250×250 · bone marrow aspirate smear.
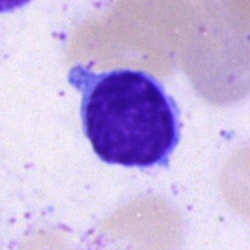

Q: Which cell type is shown here?
A: This is a lymphocyte.